Bone marrow aspirate smear:
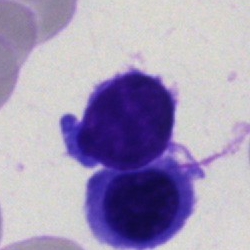
Specimen: bone marrow smear.
Cell: lymphocyte.